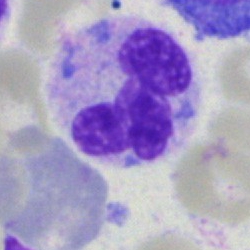
Bone marrow smear showing a monocyte.